May-Grünwald-Giemsa/Pappenheim stain · bone marrow aspirate smear:
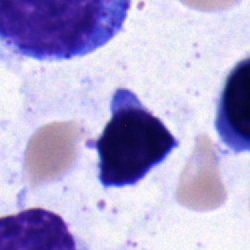 Classification: lymphocyte.